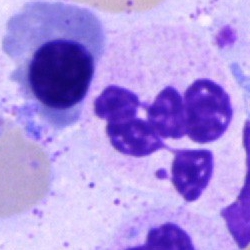
Bone marrow smear showing a neutrophil (segmented).